Bone marrow smear.
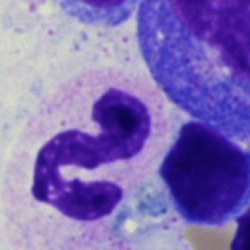

Neutrophil (segmented).